Bone marrow aspirate smear: 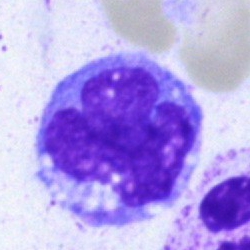Morphological class — monocyte.